Bone marrow aspirate smear:
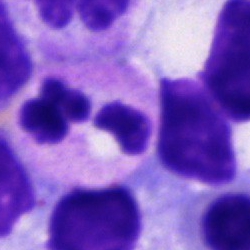Classification = segmented neutrophil.